Peripheral blood film.
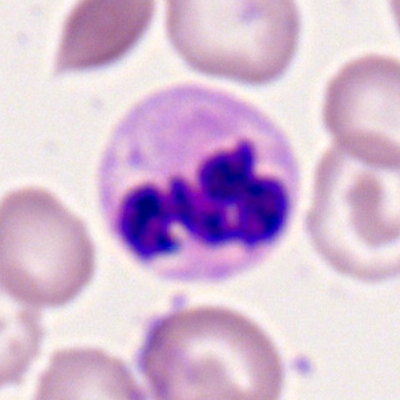Cell = segmented neutrophil.